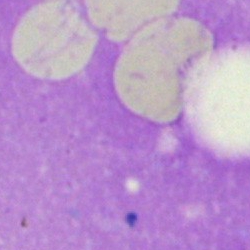
An artifact.